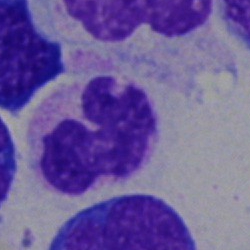Q: What is shown here?
A: Neutrophil (band).